Bone marrow smear — 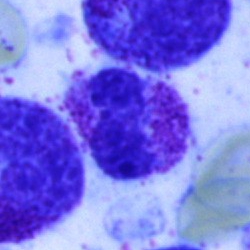Morphological class: polymorphonuclear neutrophil.